Bone marrow smear
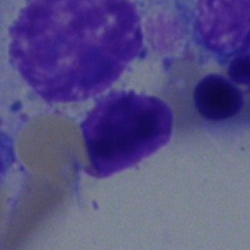
Showing a promyelocyte.